Bone marrow smear; 40× objective, oil immersion:
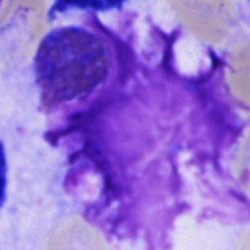{"cell_type": "artefact"}